Bone marrow aspirate smear
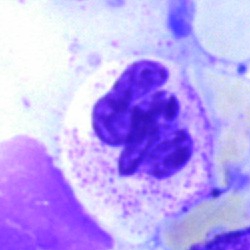

Neutrophil (segmented).